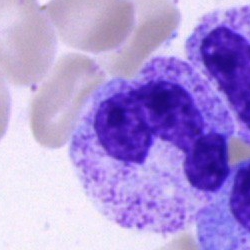

Q: What type of cell is this?
A: Segmented neutrophil.